Bone marrow aspirate smear. Single-cell crop.
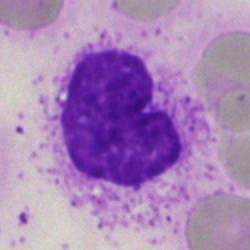Cell at the center identified as an artifact.